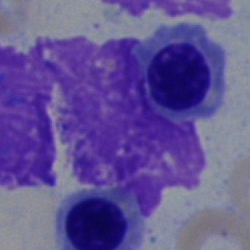

Morphology consistent with an erythroblast.